Peripheral blood film:
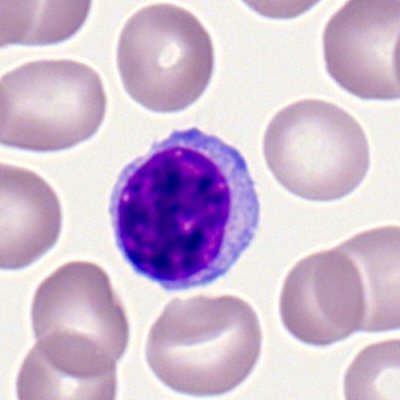

Showing a typical lymphocyte.